Bone marrow aspirate smear · Pappenheim-stained: 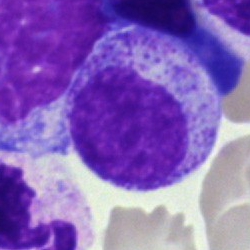This is a myelocyte.